Bone marrow aspirate smear — 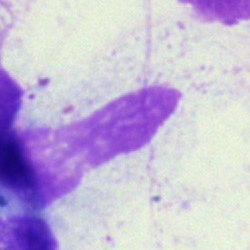
Q: What is shown here?
A: This is an artifact.